MGG-stained · bone marrow smear: 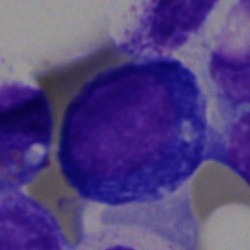Q: What cell is this?
A: A proerythroblast.